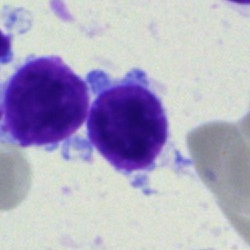The classification is lymphocyte.